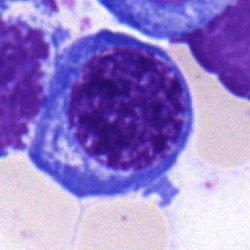
Q: What is shown here?
A: A normoblast.